CellaVision DM96; peripheral blood smear — 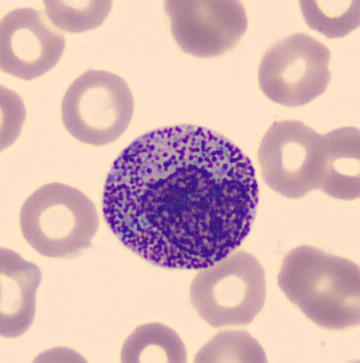
Specimen: peripheral blood film.
Cell type: metamyelocyte.
Lineage: myeloid.